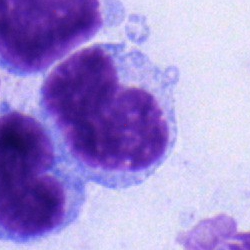Showing a lymphocyte.